Bone marrow aspirate smear.
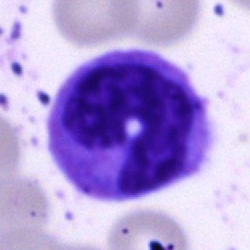{"cell_type": "monocyte", "lineage": "myeloid"}